Bone marrow aspirate smear
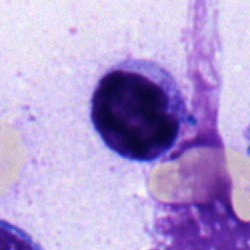

Morphology consistent with a lymphocyte.